Bone marrow smear:
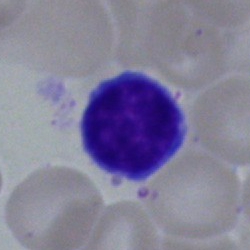
Q: Which cell type is shown here?
A: It is a lymphocyte.